250×250. Bone marrow aspirate smear — 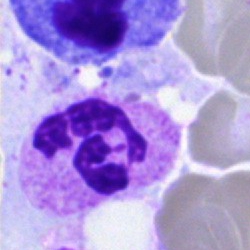 Polymorphonuclear neutrophil.